Cropped around one cell; bone marrow aspirate smear: 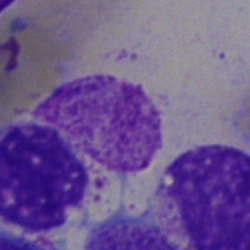 The cell type is artifact.